Bone marrow aspirate smear; image size 250×250; single-cell crop: 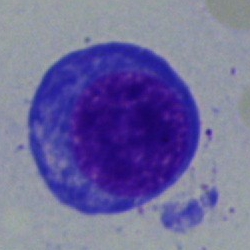
Specimen: bone marrow smear.
Cell: proerythroblast.
Lineage: erythroid.